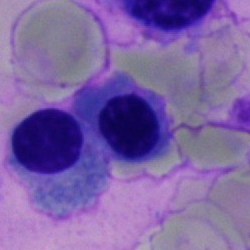 Classification: nucleated red cell.